Field centered on one cell. Bone marrow aspirate smear: 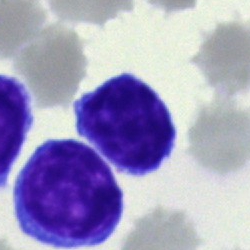
The cell shown is a lymphocyte.